Peripheral blood smear — 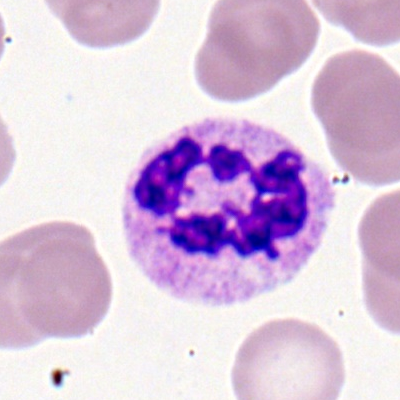The cell shown is a neutrophil (segmented).